Bone marrow smear
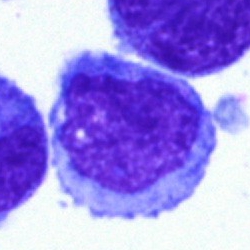 A blast.